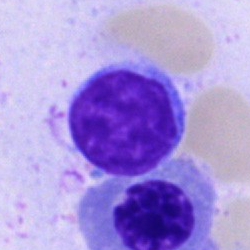 Specimen: bone marrow smear.
Classification: lymphocyte.